Bone marrow smear.
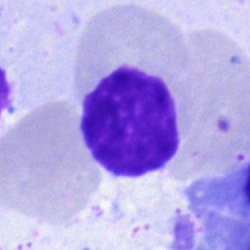

Cell type — artefact.